Bone marrow aspirate smear; single-cell crop:
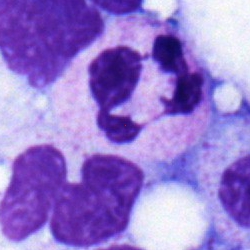
Q: What cell is this?
A: A polymorphonuclear neutrophil.